Bone marrow smear: 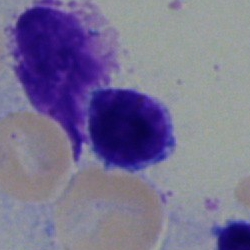

Lymphocyte.